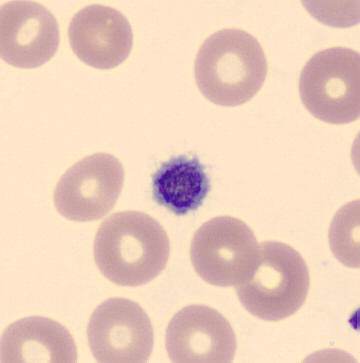

Peripheral blood film. MGG stain. Classification — platelet.